Bone marrow smear; 40× oil immersion: 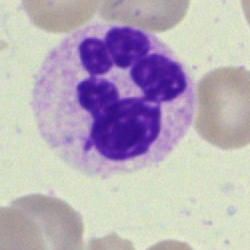 A polymorphonuclear neutrophil.